Bone marrow aspirate smear.
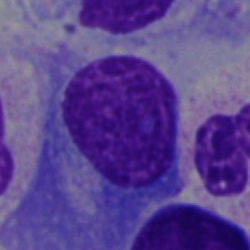 Classification — plasmacyte.